MGG-stained. Bone marrow smear:
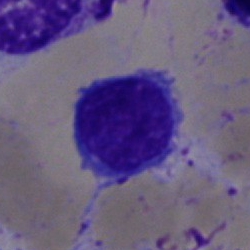Specimen: bone marrow aspirate smear.
Morphological class: blast cell.